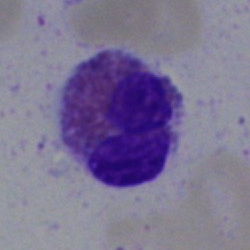Specimen: bone marrow aspirate smear.
Morphological class: eosinophil.
Lineage: myeloid.